Bone marrow smear — 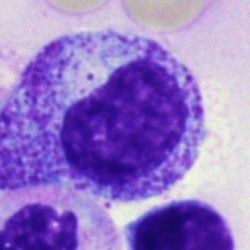
Specimen: bone marrow aspirate smear.
Morphological class: myelocyte.
Lineage: myeloid.